Bone marrow smear. Cropped around one cell. Brightfield, 40× oil-immersion objective:
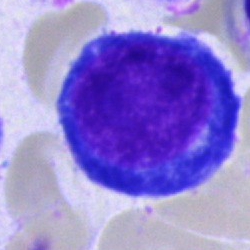Proerythroblast.